Bone marrow aspirate smear · 40× objective, oil immersion · May-Grünwald-Giemsa stain
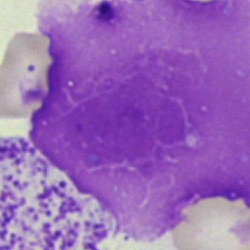

Q: What is shown here?
A: Artefact.